May-Grünwald-Giemsa/Pappenheim stain. Bone marrow smear
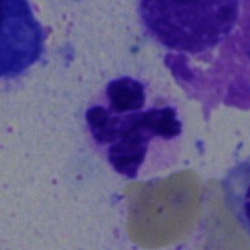
Impression — polymorphonuclear neutrophil.